Image size 250×250. Bone marrow smear. Cropped around one cell: 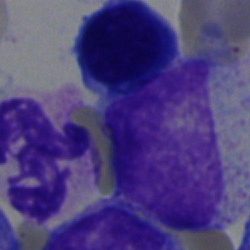 Q: What is the morphological classification of this cell?
A: This is a segmented neutrophil.